Bone marrow aspirate smear · 40× objective, oil immersion — 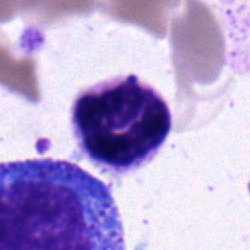 The cell shown is a neutrophil (band).